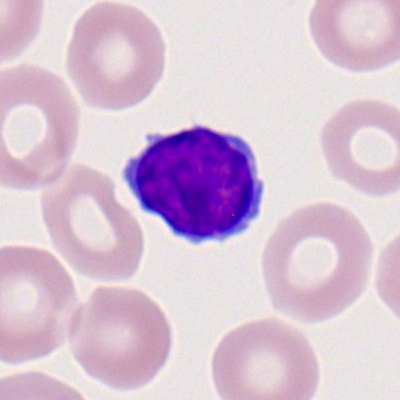The cell is lymphocyte.